Bone marrow smear: 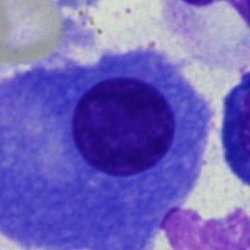 Specimen: bone marrow smear.
Cell type: plasma cell.
Lineage: lymphoid.